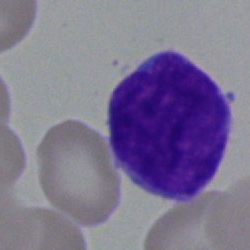Impression → blast cell.